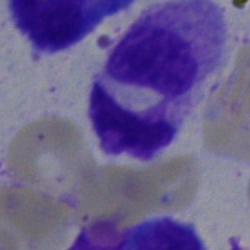

Classification = segmented neutrophil.